Pappenheim-stained; bone marrow smear.
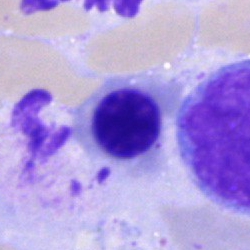

Classification — erythroblast.